40× oil immersion · bone marrow smear
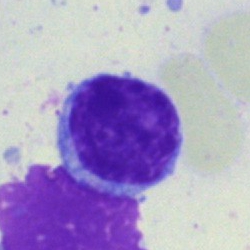Q: What type of cell is this?
A: Lymphocyte.